Bone marrow aspirate smear: 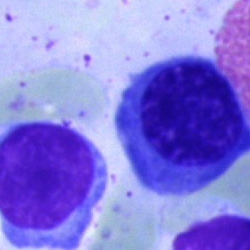Q: What cell is this?
A: This is a nucleated red cell.